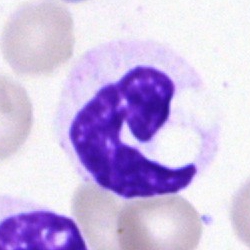

A neutrophil (segmented).